Bone marrow smear. May-Grünwald-Giemsa stain. 40× oil immersion — 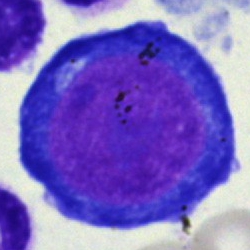
Morphological class = proerythroblast.